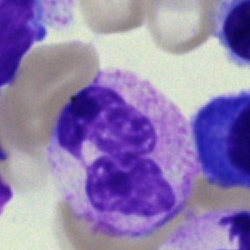

Cell type: polymorphonuclear neutrophil.